Image size 250×250. 40× objective, oil immersion. Bone marrow smear.
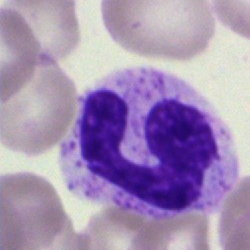

Cell: polymorphonuclear neutrophil.